Bone marrow aspirate smear: 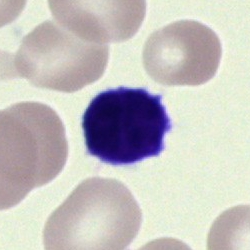

Cell at the center identified as a lymphocyte.